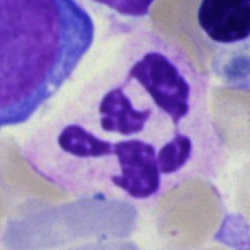The cell is polymorphonuclear neutrophil.